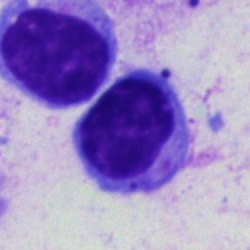Specimen: bone marrow smear.
Morphological class: lymphocyte.
Lineage: lymphoid.